Field centered on one cell; brightfield, 40× oil-immersion objective; bone marrow aspirate smear — 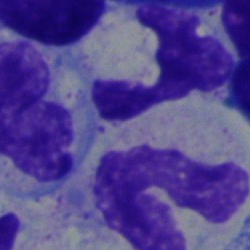 Specimen: bone marrow smear.
Morphological class: band-form neutrophil.
Lineage: myeloid.